Pappenheim-stained; bone marrow aspirate smear; 250 by 250 pixels:
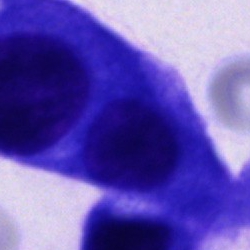 Showing an other cell.